250 by 250 pixels · May-Grünwald-Giemsa/Pappenheim stain · bone marrow aspirate smear:
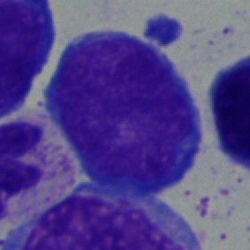
This is a blast cell.